Brightfield, 40× oil-immersion objective. Bone marrow smear. Field centered on one cell.
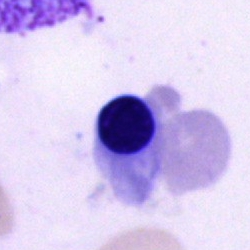 Showing a normoblast.